Bone marrow smear. Pappenheim-stained — 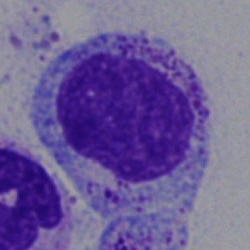
Impression — myelocyte.